May-Grünwald-Giemsa stain. Bone marrow aspirate smear
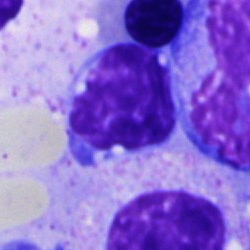 Specimen: bone marrow smear.
Classification: lymphocyte.
Lineage: lymphoid.